Field centered on one cell. Brightfield microscopy, 40× oil immersion. Bone marrow smear
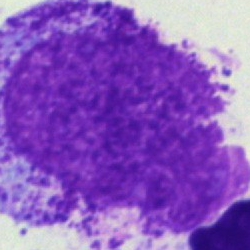 Specimen: bone marrow aspirate smear.
Morphological class: artefact.